Bone marrow aspirate smear. Cropped around one cell. Brightfield, 40× oil-immersion objective
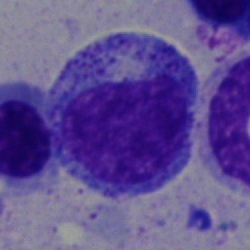

Cell type: myelocyte.